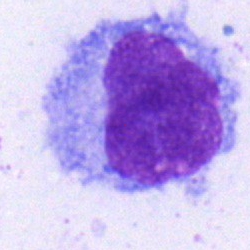 {"cell_type": "hairy cell"}